Bone marrow aspirate smear:
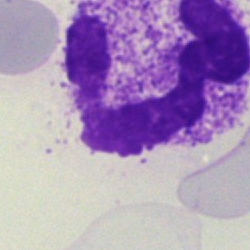

Morphology — segmented neutrophil.